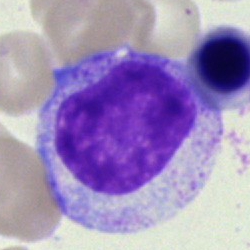
Bone marrow smear showing a myelocyte.